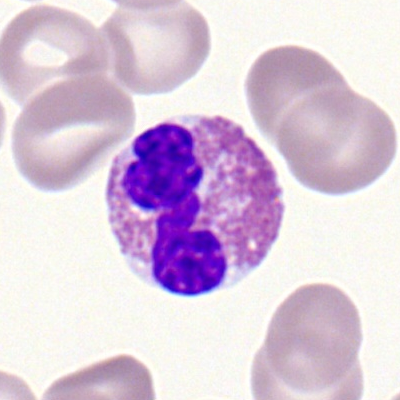Showing an eosinophil.